Bone marrow smear; 250×250 px:
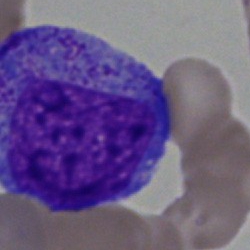Cell at the center identified as a progranulocyte.